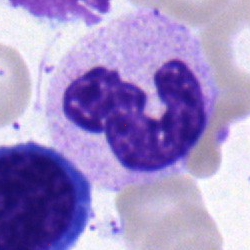

Q: What type of cell is this?
A: A neutrophil (segmented).